Bone marrow smear. Brightfield, 40× oil-immersion objective.
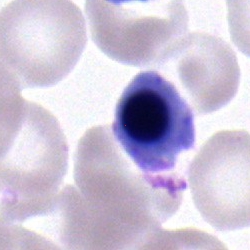
This is a nucleated red cell.